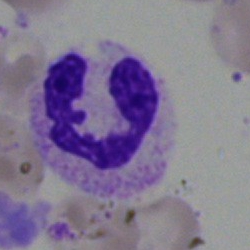 Specimen: bone marrow smear.
Cell: neutrophil (segmented).
Lineage: myeloid.